Bone marrow aspirate smear
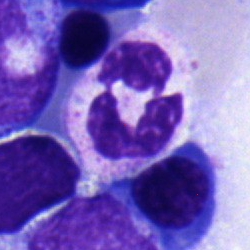
Specimen: bone marrow smear.
Morphological class: polymorphonuclear neutrophil.